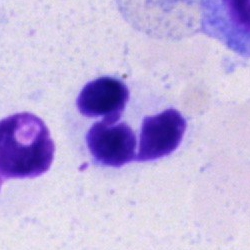 A neutrophil (segmented).